Bone marrow smear:
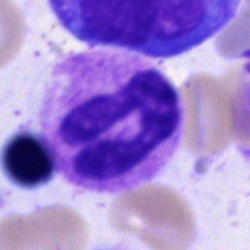
Morphology — polymorphonuclear neutrophil.